250×250 · brightfield, 40× oil-immersion objective · bone marrow smear
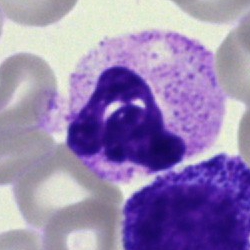 Classification = neutrophil (segmented).